Cropped around one cell · bone marrow smear — 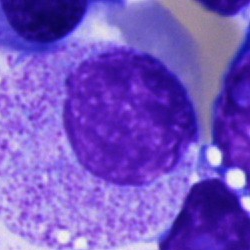This is a progranulocyte.